MGG-stained. Bone marrow aspirate smear — 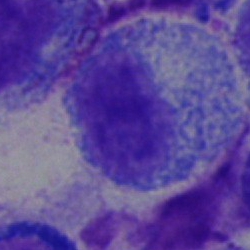 Cell type — progranulocyte.